Bone marrow smear. Brightfield microscopy, 40× oil immersion. Cropped around one cell
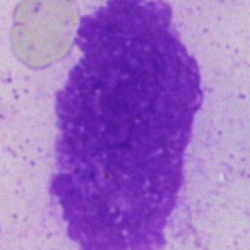 Q: What is shown here?
A: Artifact.